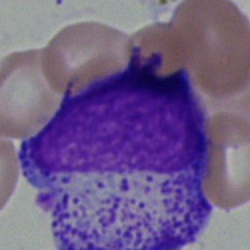

The cell shown is a myelocyte.